Bone marrow smear. Brightfield, 40× oil-immersion objective: 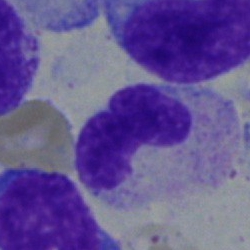A neutrophil (band).